Bone marrow smear — 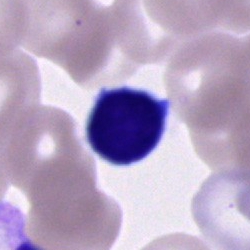 A lymphocyte.